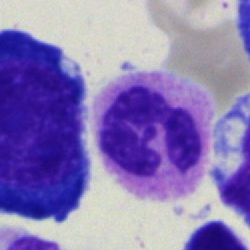 Cell: neutrophil (segmented).